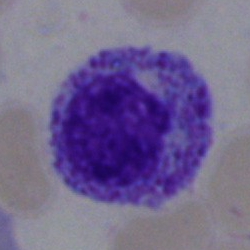
Cell at the center identified as a myelocyte.